Bone marrow smear: 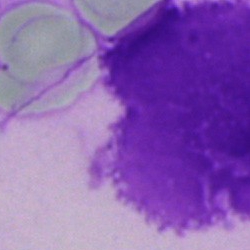
Specimen: bone marrow smear.
Morphological class: artefact.